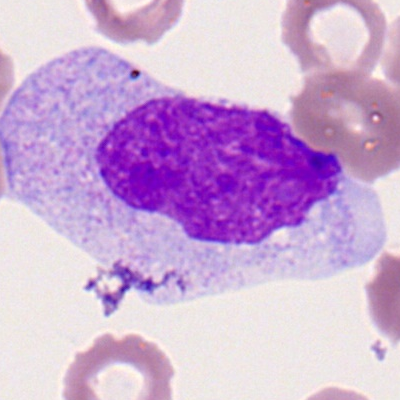Specimen: peripheral blood smear.
Cell: monocyte.
Lineage: myeloid.